Bone marrow smear:
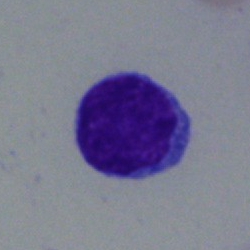
Q: What cell is this?
A: Lymphocyte.